Field centered on one cell; bone marrow smear: 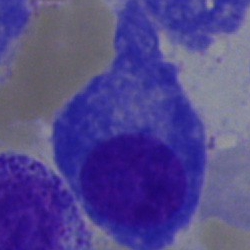

Q: What cell is this?
A: It is a plasma cell.